Bone marrow smear.
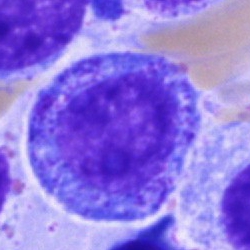 A promyelocyte.